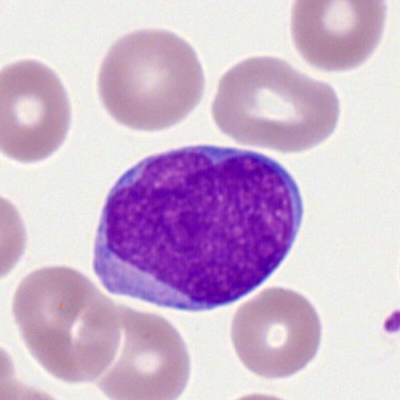
Cell at the center identified as a myeloid blast.